May-Grünwald-Giemsa/Pappenheim stain; bone marrow smear
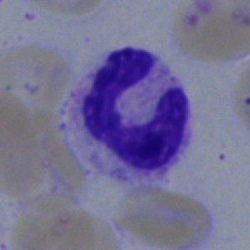 Q: Identify the cell.
A: Neutrophil (segmented).